Cropped around one cell; peripheral blood smear; Romanowsky-stained:
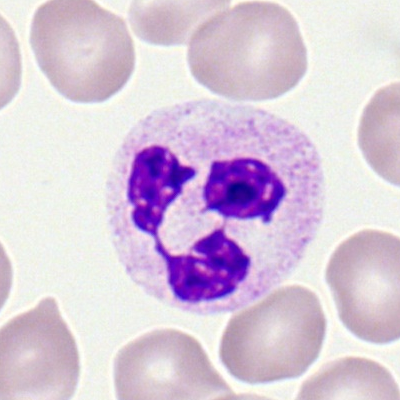
The cell type is polymorphonuclear neutrophil.